Bone marrow smear — 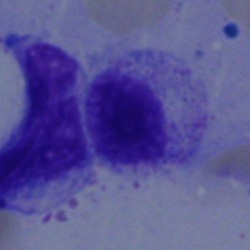 The morphological class is myelocyte.